40× oil immersion. Bone marrow aspirate smear — 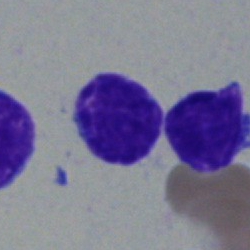
Morphology → lymphocyte.